Bone marrow aspirate smear
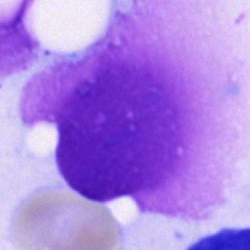

Cell = artifact.